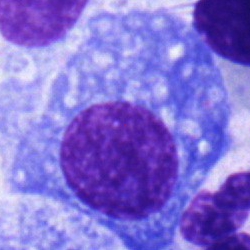

Cell: plasmacyte.